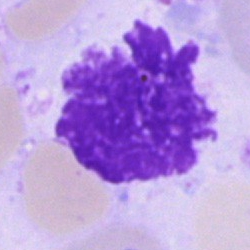Bone marrow aspirate smear, cell at the center — artefact.